Peripheral blood film · 400×400 px — 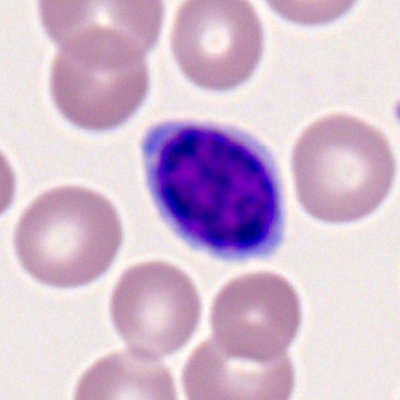 Morphology — typical lymphocyte.